Imaged on a CellaVision DM96 analyser. 360×363 px. Peripheral blood smear
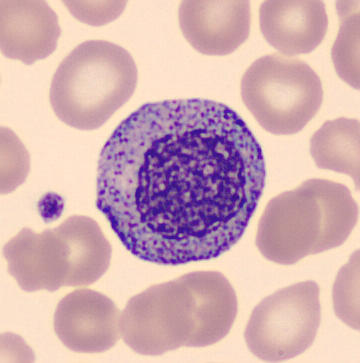
Specimen: peripheral blood film.
Cell type: myelocyte.
Lineage: myeloid.